40× oil immersion · bone marrow aspirate smear — 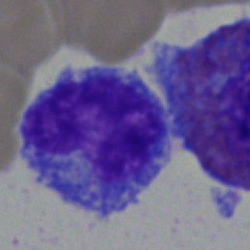 A monocyte.